Bone marrow aspirate smear.
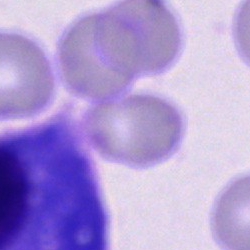Impression → other cell type.